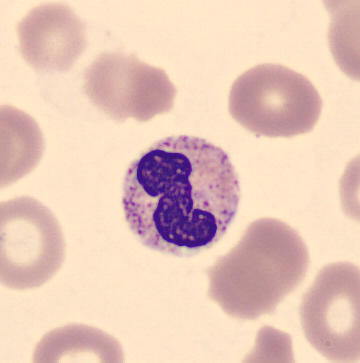 Specimen: peripheral blood film.
Morphological class: neutrophil (band).
Lineage: myeloid.